Peripheral blood film: 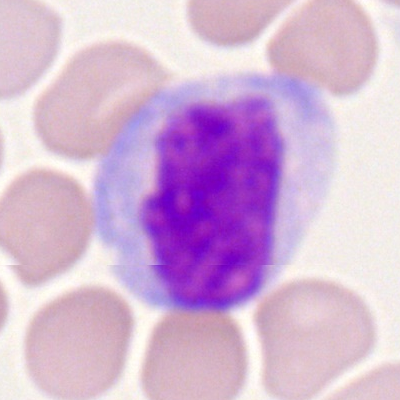
Impression — monocyte.